Bone marrow aspirate smear · May-Grünwald-Giemsa/Pappenheim stain
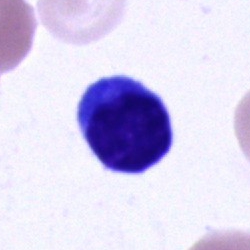

Classification = lymphocyte.